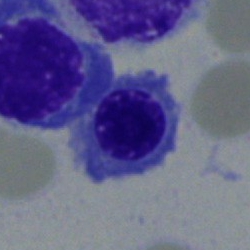 Nucleated red cell.